Bone marrow smear · image size 250×250:
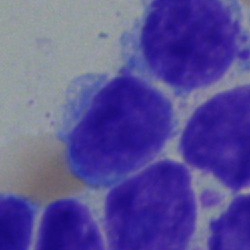

Morphology — lymphocyte.